Bone marrow smear
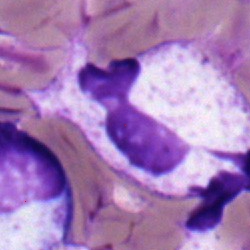Morphology → neutrophil (segmented).